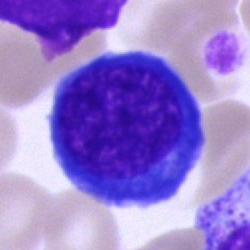Cell: normoblast.